Peripheral blood film · Romanowsky-type stain:
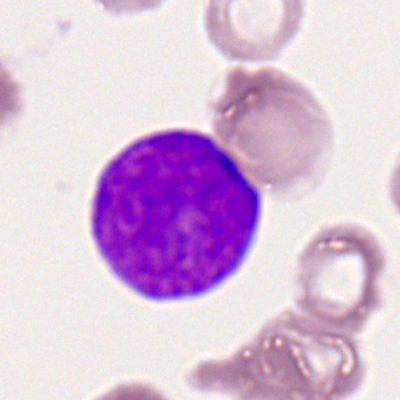

Q: What is the morphological classification of this cell?
A: A myeloblast.